Bone marrow smear.
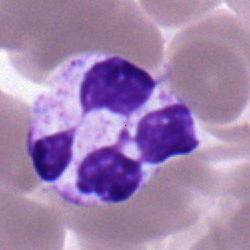

Impression — polymorphonuclear neutrophil.